Bone marrow smear: 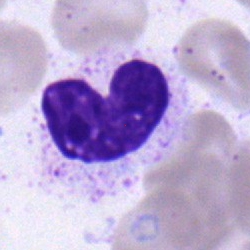Morphology → metamyelocyte.